Bone marrow aspirate smear — 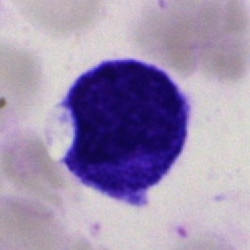
Morphological class = lymphocyte.